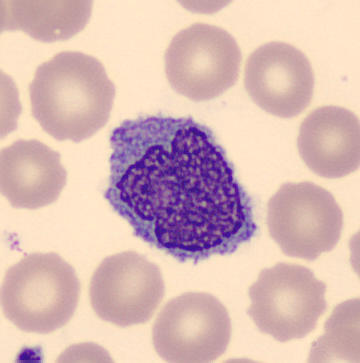The cell shown is a monocyte.
Peripheral blood film; cropped around one cell.